Bone marrow aspirate smear:
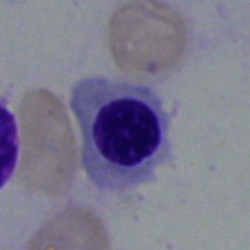 Cell type: nucleated red blood cell.